Bone marrow smear:
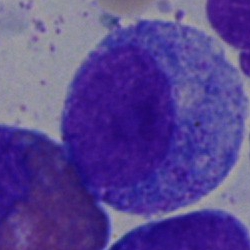
Impression — progranulocyte.